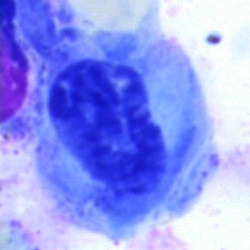Impression → artifact.